250 by 250 pixels. 40× objective, oil immersion. Bone marrow aspirate smear: 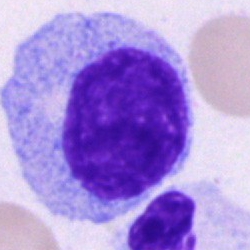Specimen: bone marrow smear.
Cell: progranulocyte.
Lineage: myeloid.